Bone marrow smear; 40× oil immersion: 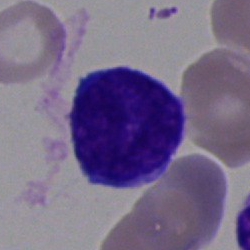

Morphology consistent with a blast.